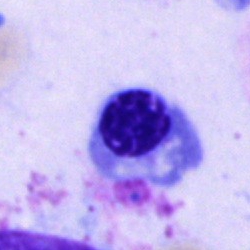 Classification: erythroblast.